Bone marrow aspirate smear: 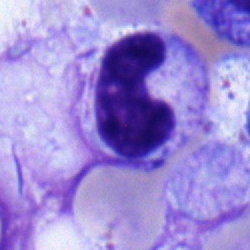Specimen: bone marrow aspirate smear.
Cell: metamyelocyte.